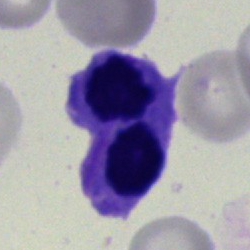
A normoblast.